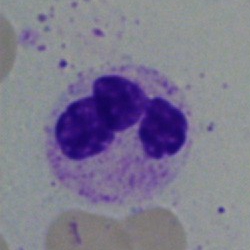Cell = polymorphonuclear neutrophil.